Peripheral blood smear — 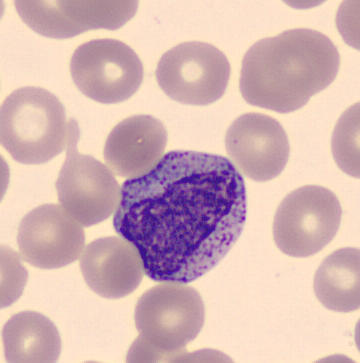
Showing a myelocyte.